Bone marrow smear; 40× objective, oil immersion.
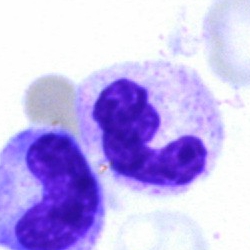
Morphology consistent with a polymorphonuclear neutrophil.